Image size 250×250 · bone marrow smear · field centered on one cell:
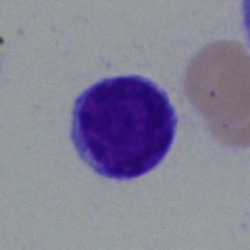

Cell type: lymphocyte.